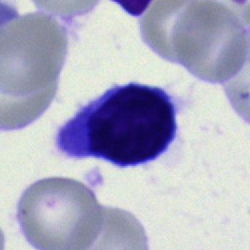

Cell type = nucleated red blood cell.